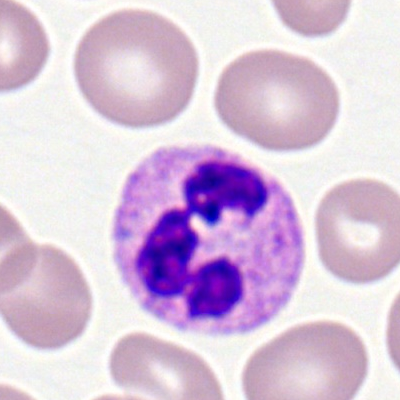

Morphology — segmented neutrophil.